Image size 250×250; bone marrow smear.
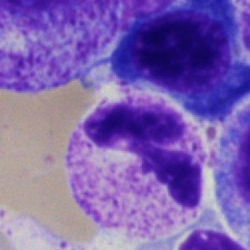Cell at the center identified as a polymorphonuclear neutrophil.